Bone marrow aspirate smear · May-Grünwald-Giemsa/Pappenheim stain · brightfield, 40× oil-immersion objective.
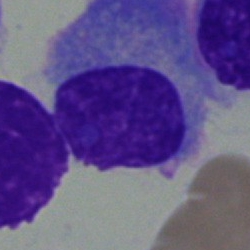Cell — plasmacyte.